Cell of interest centered in the field. Bone marrow aspirate smear. Brightfield microscopy, 40× oil immersion:
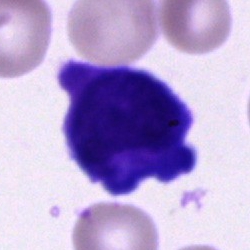
The classification is blast.